Brightfield, 40× oil-immersion objective · bone marrow aspirate smear · image size 250×250: 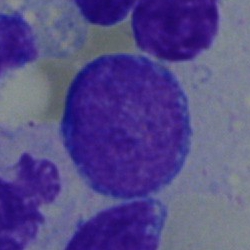

Morphological class: blast cell.